Bone marrow aspirate smear
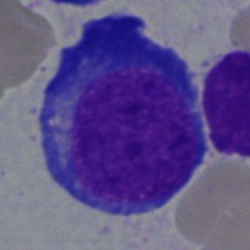Cell at the center identified as a pronormoblast.